Bone marrow aspirate smear. 40× objective, oil immersion. Field centered on one cell: 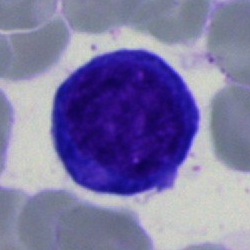 Morphology → erythroblast.